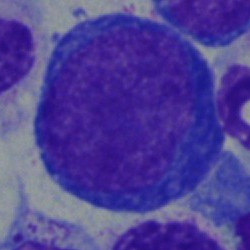This is a blast.